Bone marrow aspirate smear — 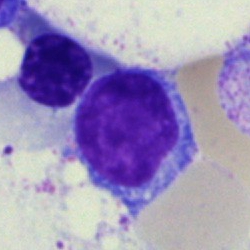
Cell type — lymphocyte.